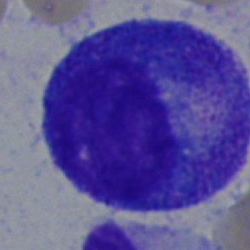 Showing a progranulocyte.